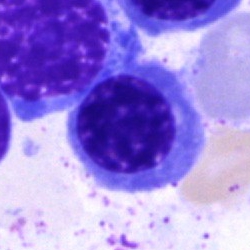Q: What is shown here?
A: A nucleated red cell.